Bone marrow aspirate smear
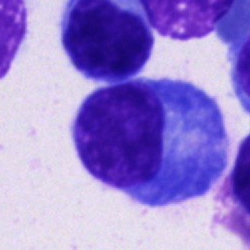 This is a plasma cell.